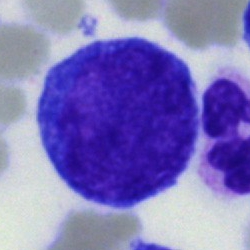
Showing a blast.